Bone marrow aspirate smear · 40× objective, oil immersion
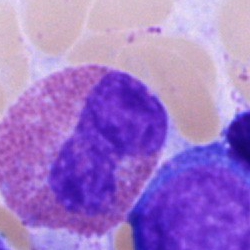
Showing an eosinophilic granulocyte.